Bone marrow smear · brightfield, 40× oil-immersion objective · May-Grünwald-Giemsa stain
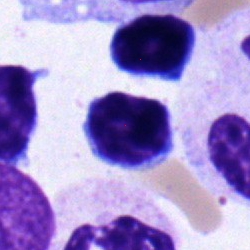

Specimen: bone marrow aspirate smear.
Classification: lymphocyte.